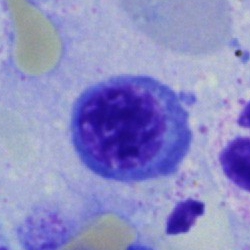
Morphology → normoblast.